40× oil immersion. Bone marrow aspirate smear. 250 by 250 pixels:
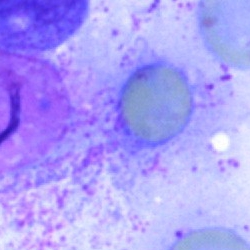Impression → artifact.